Bone marrow smear.
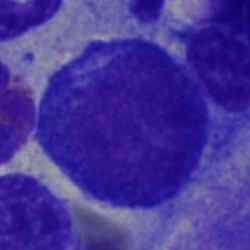
Impression → proerythroblast.